Cell of interest centered in the field; bone marrow aspirate smear; 250×250
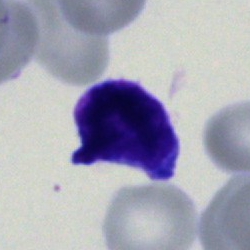 {"cell_type": "unidentifiable cell"}